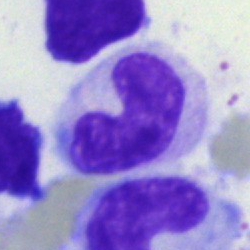 A band neutrophil on a bone marrow smear.